Bone marrow smear · MGG-stained.
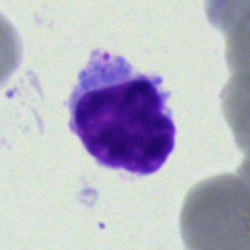
Cell: lymphocyte.